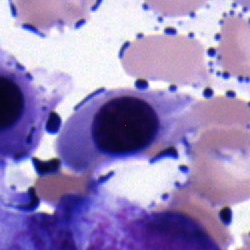 A blast.